MGG-stained. 250 by 250 pixels. Bone marrow aspirate smear
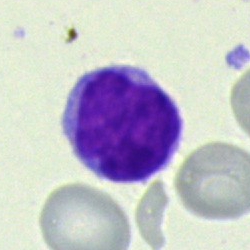

Specimen: bone marrow aspirate smear.
Cell type: lymphocyte.
Lineage: lymphoid.